Bone marrow aspirate smear · single-cell crop — 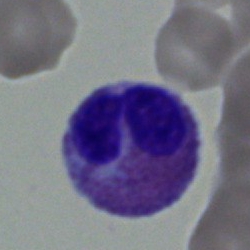Morphology — eosinophil.